Bone marrow smear — 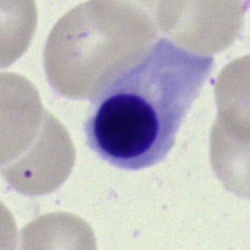 Cell: normoblast.